Peripheral blood film · cropped around one cell · Romanowsky stain:
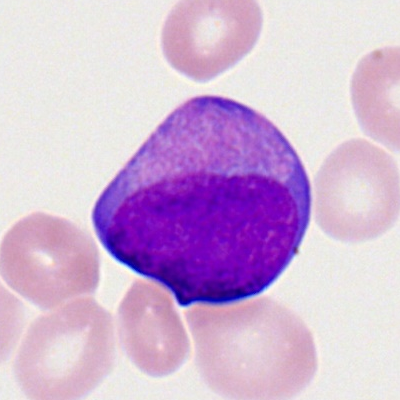Showing a myeloid blast.